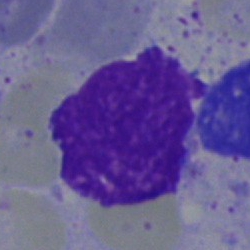 Cell: artifact.